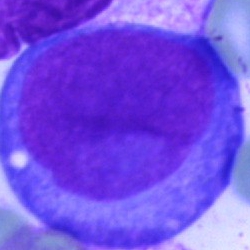 Q: Which cell type is shown here?
A: This is a blast cell.